Bone marrow smear: 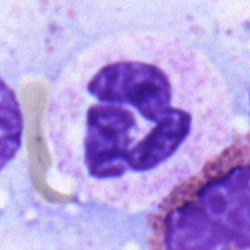Q: Which cell type is shown here?
A: It is a neutrophil (segmented).